Bone marrow aspirate smear: 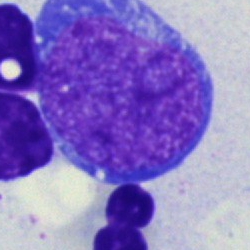
A blast cell.